Brightfield, 40× oil-immersion objective. Cell of interest centered in the field. Bone marrow aspirate smear: 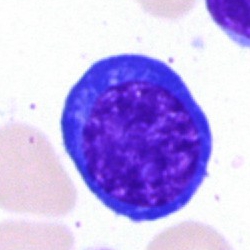

Cell type = nucleated red cell.